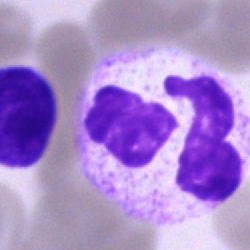
Q: What is shown here?
A: It is a neutrophil (segmented).